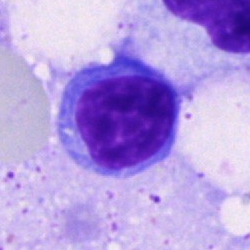 Classification = plasma cell.